Bone marrow smear
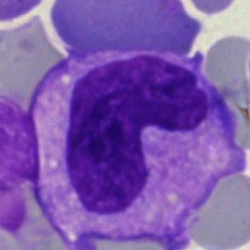
Showing a monocyte.